Bone marrow aspirate smear: 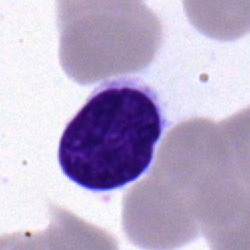The cell shown is a lymphocyte.